40× objective, oil immersion; bone marrow aspirate smear:
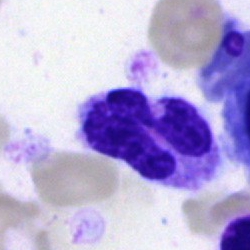Q: Identify the cell.
A: It is a neutrophil (segmented).